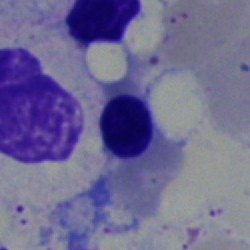Nucleated red blood cell.